Bone marrow smear; brightfield microscopy, 40× oil immersion
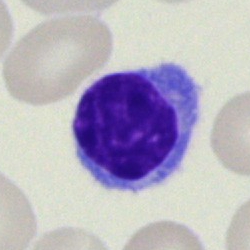
Morphological class: lymphocyte.